Peripheral blood smear; Romanowsky-stained
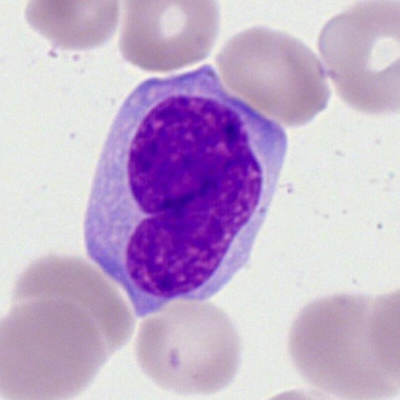Myeloid blast.